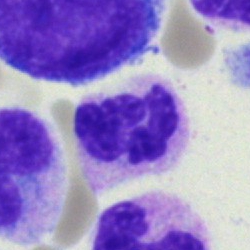
Specimen: bone marrow aspirate smear.
Cell: polymorphonuclear neutrophil.
Lineage: myeloid.